Cell of interest centered in the field · bone marrow smear · 250×250:
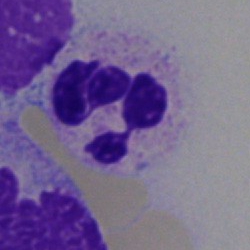
The cell shown is a polymorphonuclear neutrophil.